Cropped around one cell · bone marrow smear · May-Grünwald-Giemsa stain:
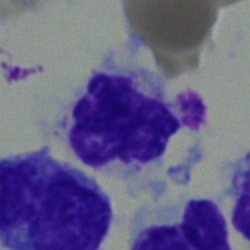

The cell is polymorphonuclear neutrophil.